Bone marrow aspirate smear — 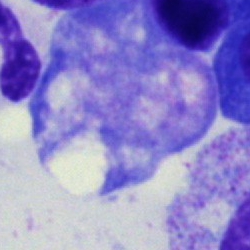
Morphology consistent with an artifact.